Brightfield, 40× oil-immersion objective. Bone marrow smear.
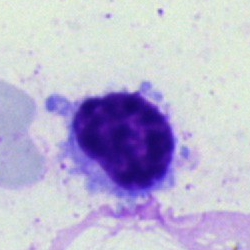 A lymphocyte.